Peripheral blood film · 400×400
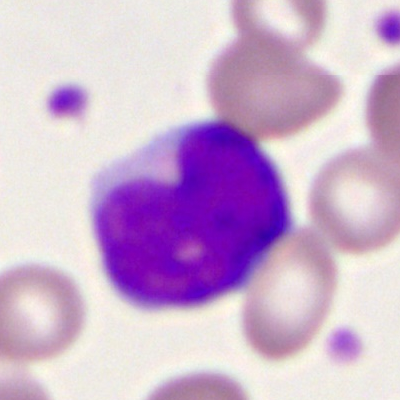 Cell type: myeloblast.